250 by 250 pixels · bone marrow aspirate smear · field centered on one cell — 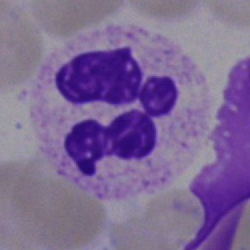 Morphology consistent with a neutrophil (segmented).